Bone marrow smear.
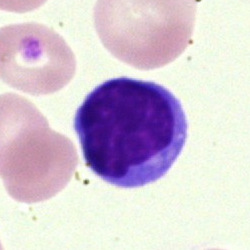 This is a lymphocyte.